Bone marrow aspirate smear
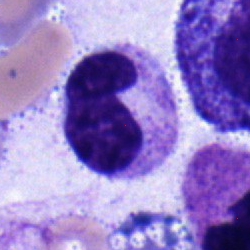

This is a stab cell.